Bone marrow aspirate smear.
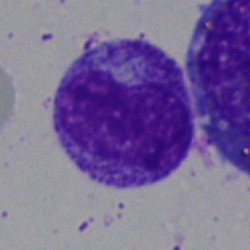
Q: What is the morphological classification of this cell?
A: Myelocyte.